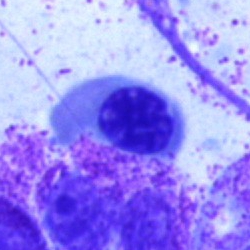 This is an erythroblast.